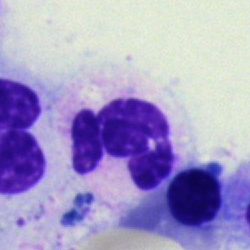

Cell = neutrophil (segmented).